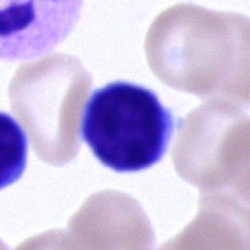

Specimen: bone marrow aspirate smear.
Classification: lymphocyte.